Bone marrow smear — 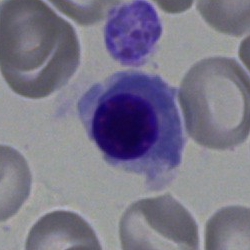 Morphology → nucleated red blood cell.